Bone marrow smear.
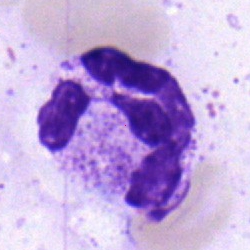
The cell type is segmented neutrophil.